Pappenheim-stained; bone marrow smear
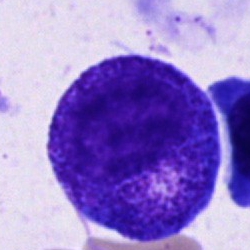
Showing a promyelocyte.